Bone marrow aspirate smear; single-cell crop.
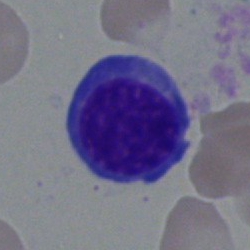A nucleated red blood cell.